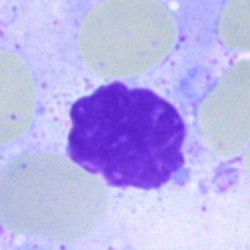Morphological class = artefact.